Bone marrow aspirate smear · May-Grünwald-Giemsa/Pappenheim stain.
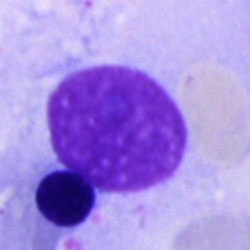

Artefact.